Bone marrow aspirate smear · image size 250×250:
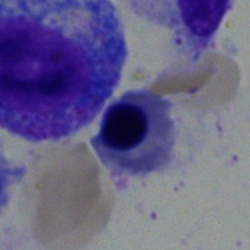
This is a normoblast.